Bone marrow smear:
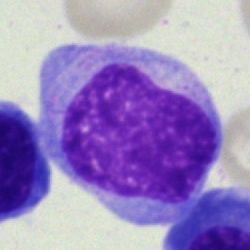Classification — blast.